Bone marrow aspirate smear: 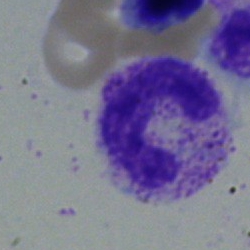 Specimen: bone marrow aspirate smear.
Cell: band-form neutrophil.
Lineage: myeloid.